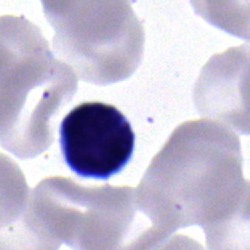 Bone marrow smear showing a lymphocyte.